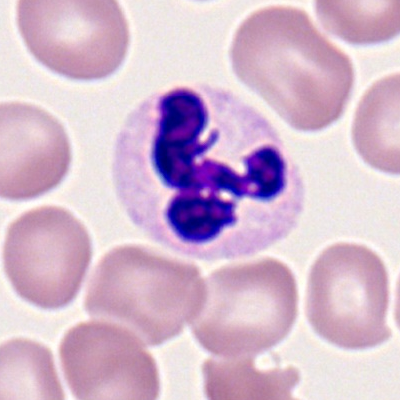
Showing a polymorphonuclear neutrophil.